May-Grünwald-Giemsa stain · bone marrow smear: 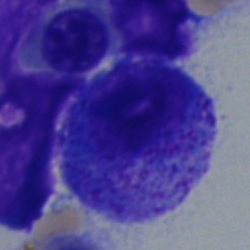

The classification is promyelocyte.